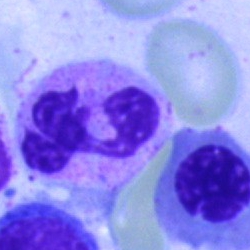Specimen: bone marrow smear.
Classification: polymorphonuclear neutrophil.
Lineage: myeloid.